Bone marrow smear; field centered on one cell; brightfield microscopy, 40× oil immersion:
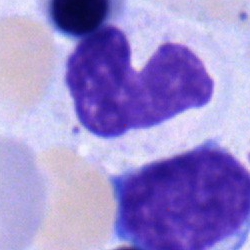 This is a neutrophil (band).